250×250. Bone marrow smear: 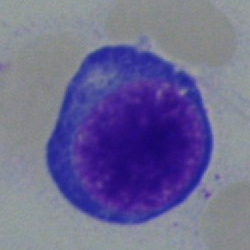Cell at the center identified as a pronormoblast.